Bone marrow aspirate smear: 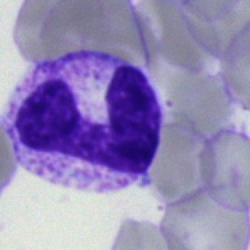 Q: What cell is this?
A: It is a band-form neutrophil.